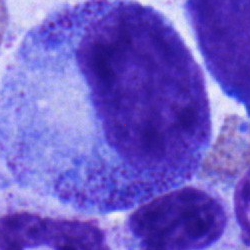

{"cell_type": "progranulocyte", "lineage": "myeloid"}